Bone marrow aspirate smear
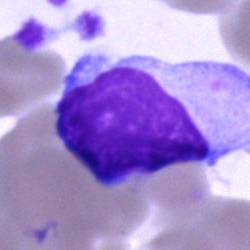

Specimen: bone marrow smear.
Cell: blast.